Brightfield microscopy, 40× oil immersion; bone marrow smear.
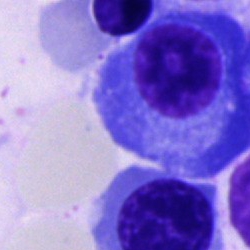
Morphology consistent with a plasma cell.